Brightfield microscopy, 40× oil immersion; 250 by 250 pixels; bone marrow aspirate smear: 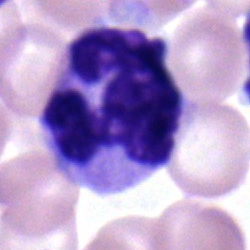
Q: Identify the cell.
A: A polymorphonuclear neutrophil.